Bone marrow aspirate smear.
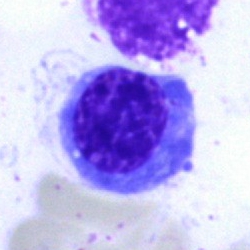An erythroblast.